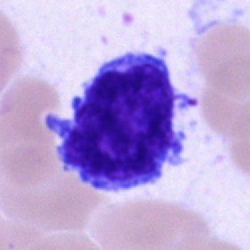 Q: Identify the cell.
A: It is a blast.